Bone marrow aspirate smear.
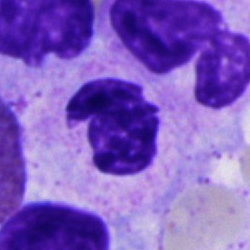
Morphology consistent with a polymorphonuclear neutrophil.